Peripheral blood smear · CellaVision DM96 digital cell image:
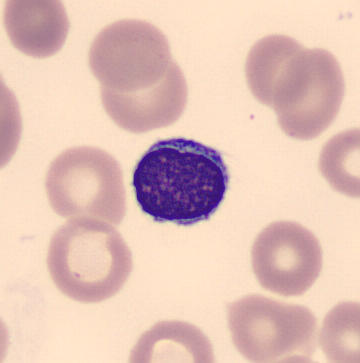
The classification is lymphocyte.